Field centered on one cell. Bone marrow aspirate smear.
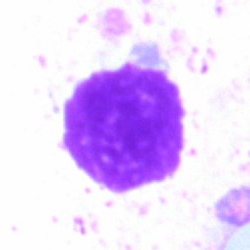

The morphological class is artefact.